Bone marrow aspirate smear
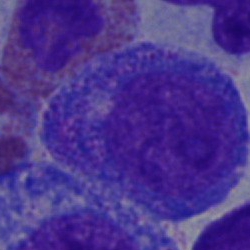Impression → promyelocyte.